Single-cell crop; bone marrow aspirate smear
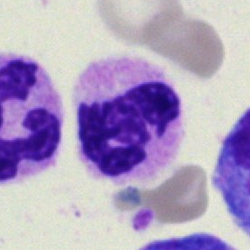 Impression — polymorphonuclear neutrophil.